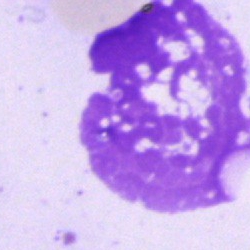

Specimen: bone marrow aspirate smear.
Cell: artifact.